250×250 px; bone marrow aspirate smear: 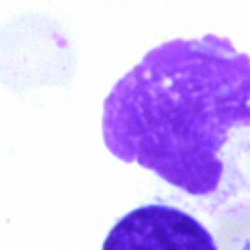Impression → artifact.